Bone marrow aspirate smear:
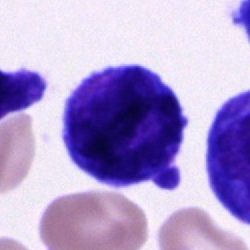Cell type — unidentifiable cell.